Bone marrow smear:
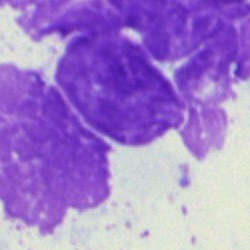 Impression — artefact.